Bone marrow aspirate smear
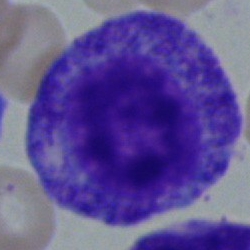Specimen: bone marrow aspirate smear.
Morphological class: promyelocyte.